MGG-stained · bone marrow smear:
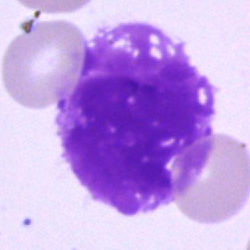 Specimen: bone marrow aspirate smear.
Cell: artifact.